Bone marrow smear: 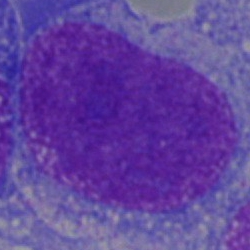

Q: What type of cell is this?
A: A blast.